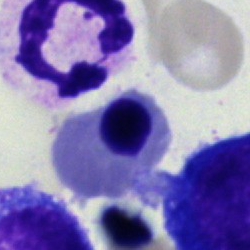Q: Which cell type is shown here?
A: Nucleated red blood cell.